Bone marrow smear: 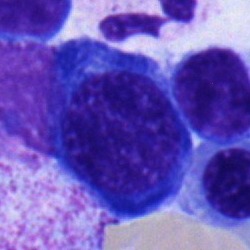
Specimen: bone marrow aspirate smear.
Morphological class: normoblast.
Lineage: erythroid.